Bone marrow aspirate smear — 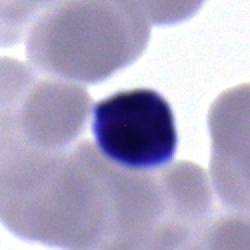Cell = lymphocyte.